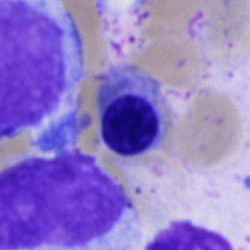Morphological class — erythroblast.